Brightfield microscopy, 40× oil immersion. Bone marrow smear:
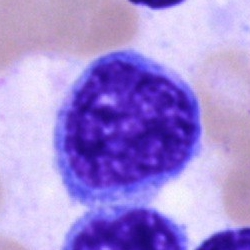

Specimen: bone marrow aspirate smear.
Cell type: blast.